Bone marrow smear. Image size 250×250 — 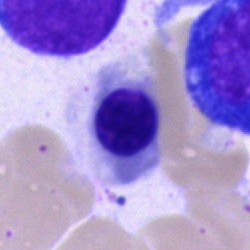
Showing a nucleated red blood cell.